Bone marrow smear — 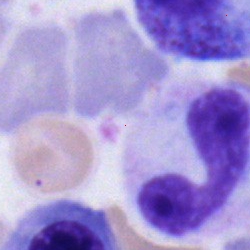 Impression — band neutrophil.